Bone marrow aspirate smear — 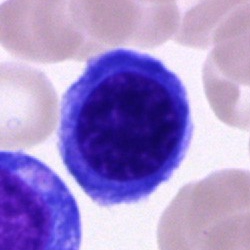
{"cell_type": "nucleated red blood cell", "lineage": "erythroid"}